40× objective, oil immersion · single-cell crop · bone marrow aspirate smear
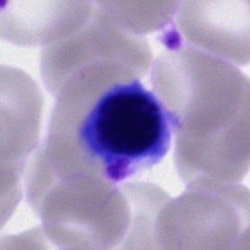Morphology → nucleated red blood cell.